Bone marrow aspirate smear · brightfield microscopy, 40× oil immersion.
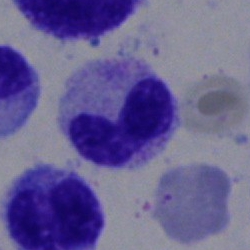Showing a stab cell.